Cropped around one cell · peripheral blood smear: 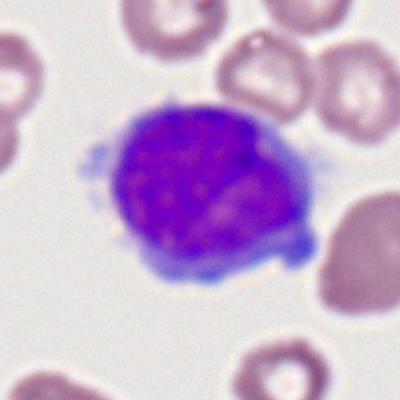 Cell: monocyte.